Peripheral blood film.
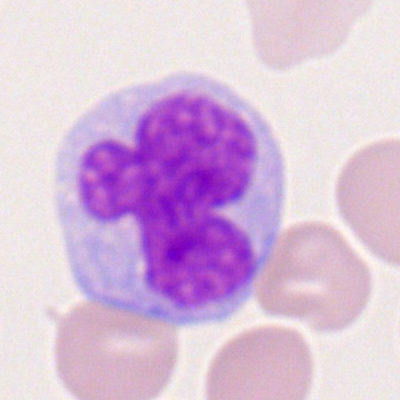 A monocyte.